Bone marrow aspirate smear.
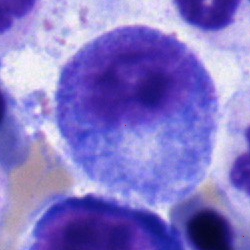
Morphological class = promyelocyte.